250×250. Bone marrow aspirate smear — 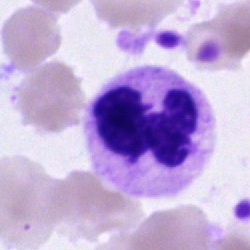The cell shown is a neutrophil (segmented).